Peripheral blood smear:
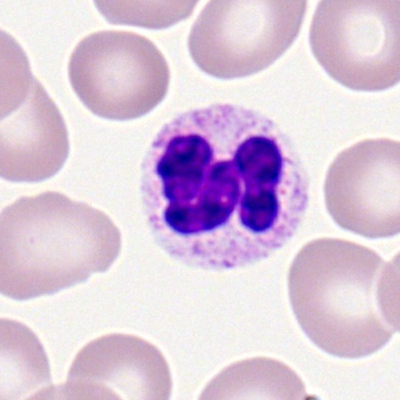
The cell shown is a polymorphonuclear neutrophil.